Bone marrow aspirate smear.
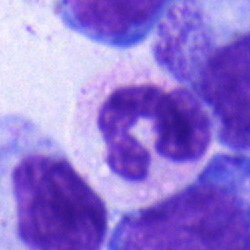
Cell type — polymorphonuclear neutrophil.